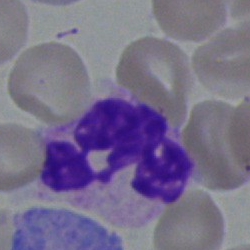 Morphology — neutrophil (segmented).